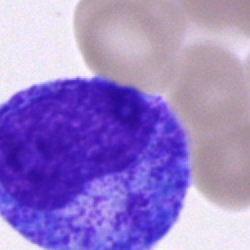 Q: What is shown here?
A: A promyelocyte.